Pappenheim-stained; bone marrow smear: 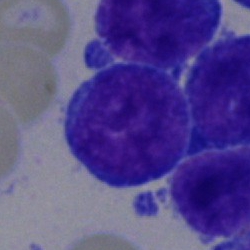

Showing a blast cell.